Peripheral blood film — 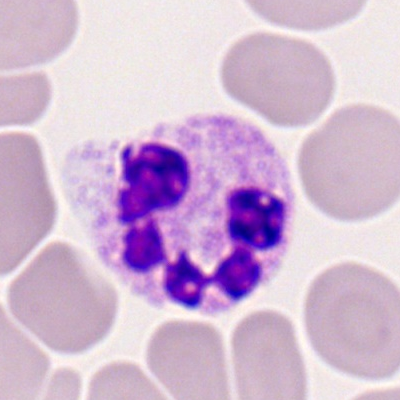 Specimen: peripheral blood film.
Cell type: segmented neutrophil.